Peripheral blood smear. 100× oil immersion, 14.14 px/µm.
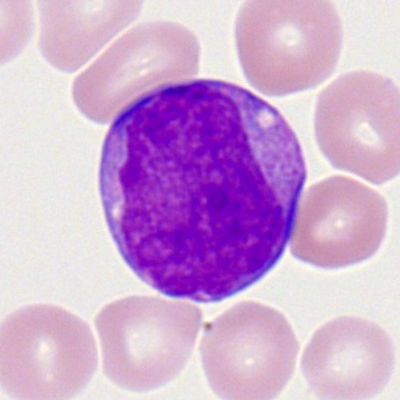

Q: What is the morphological classification of this cell?
A: Myeloblast.